Bone marrow smear:
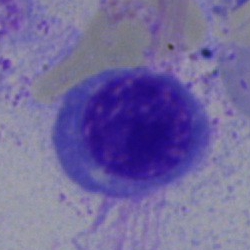 Morphology → normoblast.